Bone marrow smear
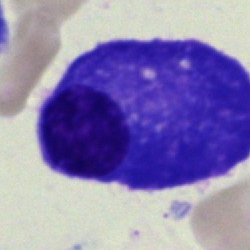

Q: What is the morphological classification of this cell?
A: A plasma cell.